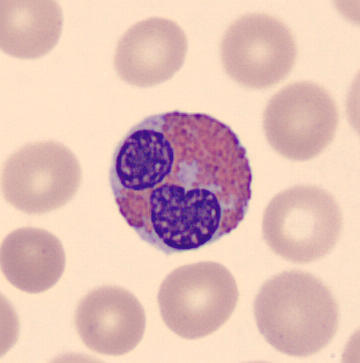
Showing an eosinophil.